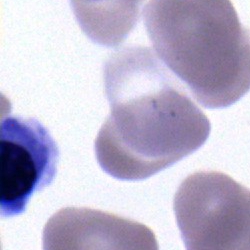

Bone marrow smear showing a nucleated red blood cell.